Bone marrow smear — 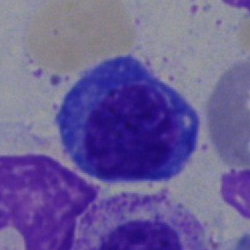
Q: What type of cell is this?
A: It is a nucleated red blood cell.